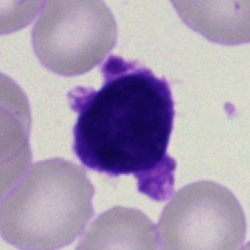

Q: What is shown here?
A: Lymphocyte.